May-Grünwald-Giemsa/Pappenheim stain; bone marrow aspirate smear; image size 250×250.
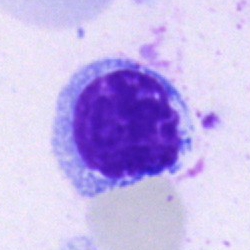
The cell type is lymphocyte.